Bone marrow aspirate smear
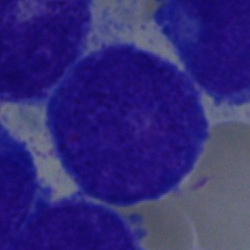

Q: What is shown here?
A: A blast.